Bone marrow aspirate smear
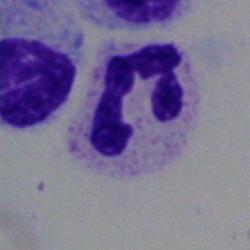 Q: Identify the cell.
A: It is a polymorphonuclear neutrophil.